May-Grünwald-Giemsa stain; bone marrow smear:
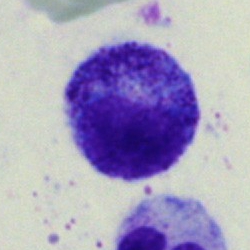
Cell: myelocyte.